Bone marrow aspirate smear
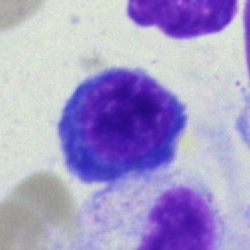The cell shown is a normoblast.